Bone marrow aspirate smear; MGG-stained — 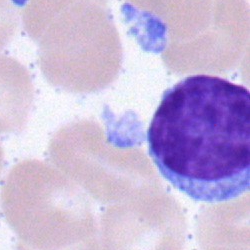This is a lymphocyte.